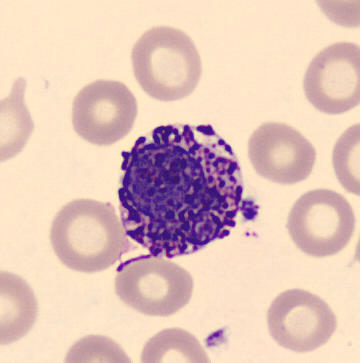

A basophil.